Bone marrow smear:
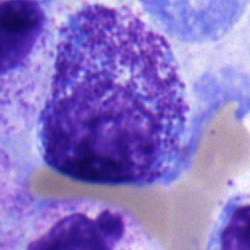 Cell = myelocyte.